Pappenheim-stained · bone marrow smear · 250×250.
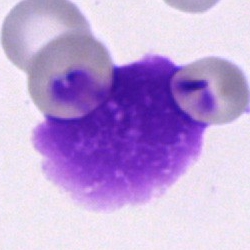
Q: What is shown here?
A: An artefact.